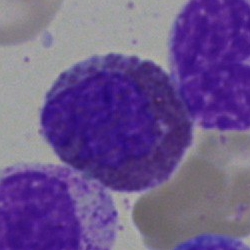 {"cell_type": "eosinophilic granulocyte"}